Single-cell crop. Bone marrow smear. Image size 250×250
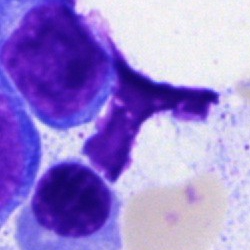Specimen: bone marrow aspirate smear.
Classification: nucleated red cell.
Lineage: erythroid.